Bone marrow smear.
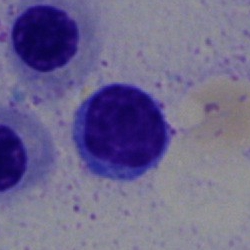 Cell at the center identified as a lymphocyte.